Bone marrow smear; MGG-stained
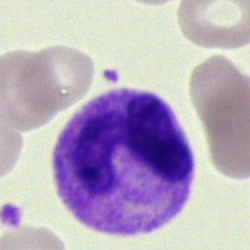Impression — polymorphonuclear neutrophil.